Bone marrow smear: 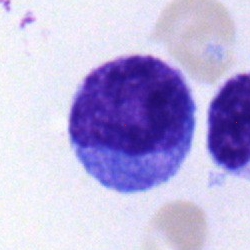

Q: Which cell type is shown here?
A: It is a monocyte.